100× objective, oil immersion. Peripheral blood film:
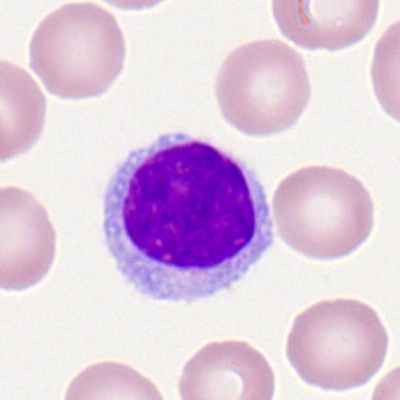Q: What is shown here?
A: Lymphocyte.